Brightfield, 40× oil-immersion objective · bone marrow smear:
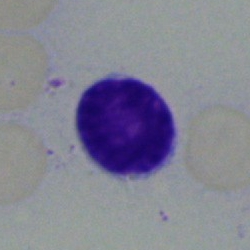Morphology consistent with a lymphocyte.